Bone marrow smear. Field centered on one cell:
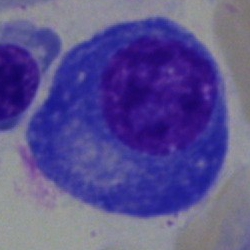

The cell shown is a plasmacyte.